Bone marrow aspirate smear. Image size 250×250 — 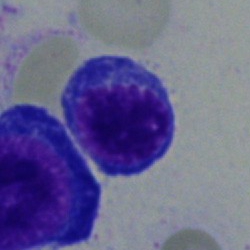

Cell type — nucleated red cell.